Bone marrow aspirate smear. 250×250 — 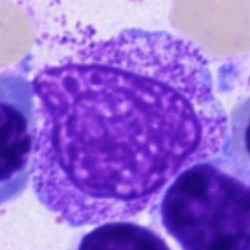 Morphological class = artefact.